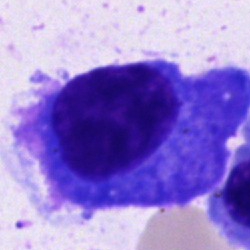

Cell type — plasma cell.